Peripheral blood film
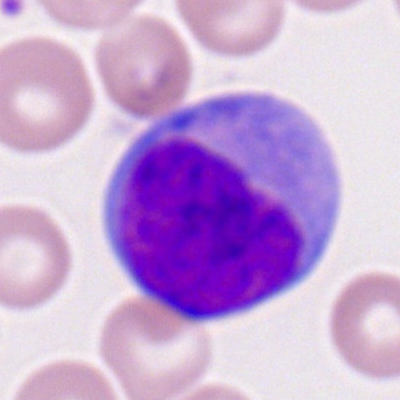

Specimen: peripheral blood smear.
Cell: myeloid blast.